Bone marrow smear — 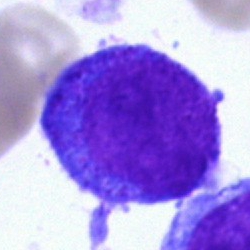 Showing a blast.